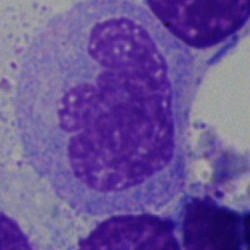
Morphological class: monocyte.